Bone marrow smear
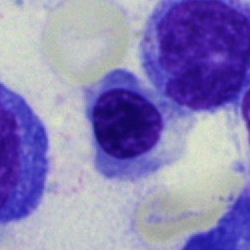Q: Which cell type is shown here?
A: A nucleated red cell.